Bone marrow smear — 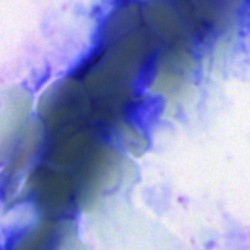
Impression → artefact.